Bone marrow smear.
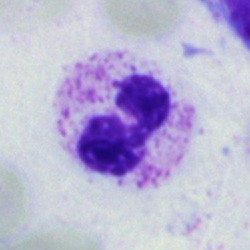

Classification: neutrophil (segmented).